May-Grünwald-Giemsa/Pappenheim stain; bone marrow smear; brightfield, 40× oil-immersion objective — 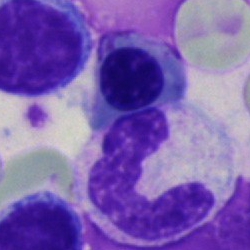
This is a segmented neutrophil.